Bone marrow aspirate smear; cell of interest centered in the field; May-Grünwald-Giemsa stain.
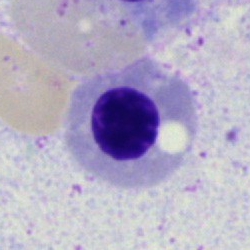 Morphology consistent with a normoblast.